Bone marrow aspirate smear; single-cell crop
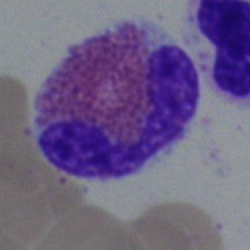Q: Identify the cell.
A: It is an eosinophilic granulocyte.